Bone marrow smear — 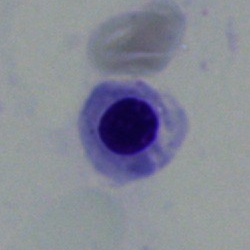
Classification — normoblast.